Bone marrow smear — 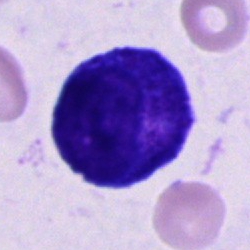Morphology → progranulocyte.